250×250. Brightfield microscopy, 40× oil immersion. Bone marrow smear.
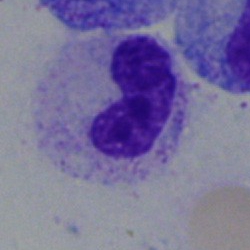

Cell type — band-form neutrophil.